May-Grünwald-Giemsa/Pappenheim stain; field centered on one cell; bone marrow aspirate smear
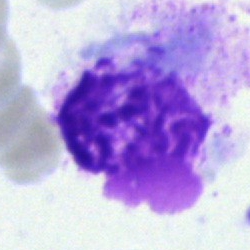
Artefact.